Bone marrow aspirate smear — 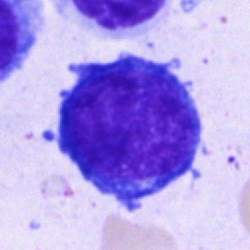 Classification = proerythroblast.